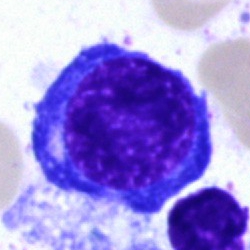
This is a nucleated red cell.